40× objective, oil immersion · 250×250 · bone marrow aspirate smear — 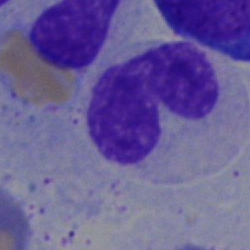 Morphology consistent with a band neutrophil.